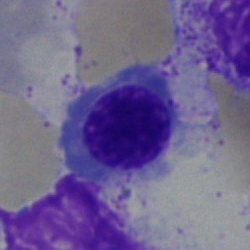 Q: What is shown here?
A: This is a nucleated red blood cell.